Bone marrow smear
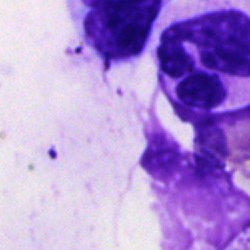
Polymorphonuclear neutrophil.